Bone marrow smear: 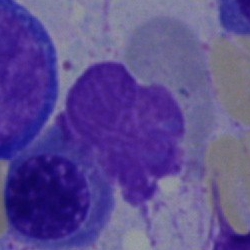Q: What is the morphological classification of this cell?
A: Normoblast.